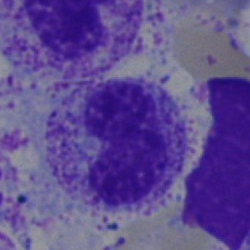 Classification = metamyelocyte.